Bone marrow aspirate smear — 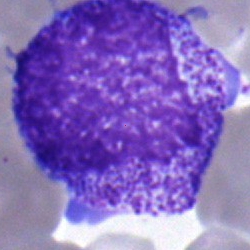 Cell: promyelocyte.